250 by 250 pixels. Bone marrow smear. 40× oil immersion:
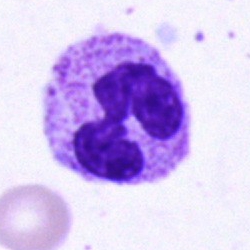
A polymorphonuclear neutrophil.